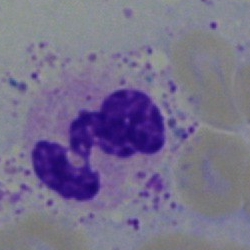 Specimen: bone marrow smear.
Classification: segmented neutrophil.
Lineage: myeloid.